Single-cell crop. Bone marrow smear:
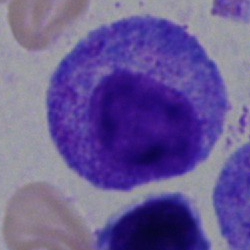
Q: What type of cell is this?
A: A promyelocyte.